Bone marrow smear:
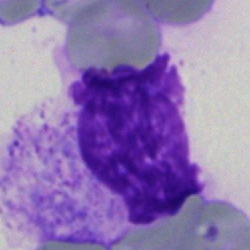

This is an artifact.